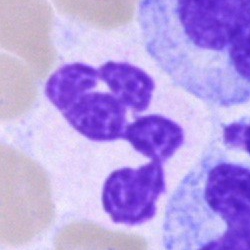
Single-cell crop from a bone marrow smear: polymorphonuclear neutrophil.